Bone marrow aspirate smear; 40× objective, oil immersion.
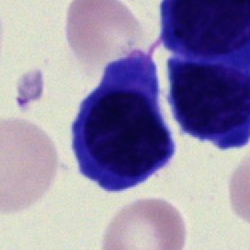 Q: What is shown here?
A: A normoblast.